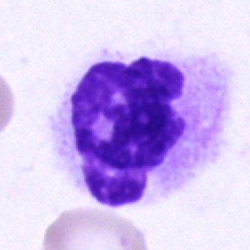

Morphology → polymorphonuclear neutrophil.